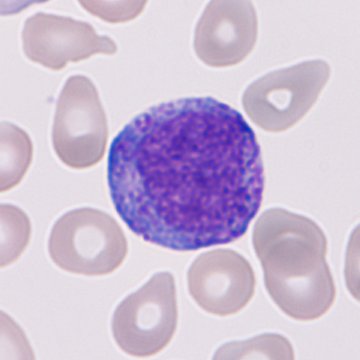 Q: Which cell type is shown here?
A: This is an immature granulocyte.